Bone marrow aspirate smear — 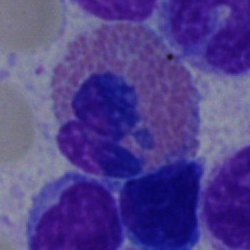 Showing an eosinophil.